Bone marrow smear; cropped around one cell
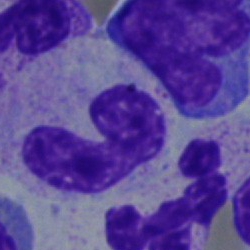

Q: What is the morphological classification of this cell?
A: It is a band-form neutrophil.